Bone marrow smear
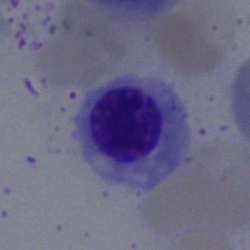

Specimen: bone marrow smear.
Cell: nucleated red cell.